Bone marrow aspirate smear. Brightfield, 40× oil-immersion objective:
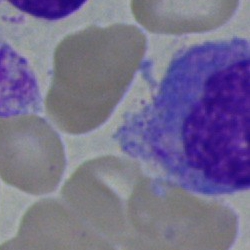
A monocyte.